Bone marrow smear; 40× objective, oil immersion: 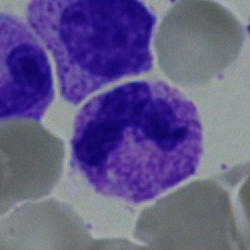

Morphology consistent with a neutrophil (segmented).